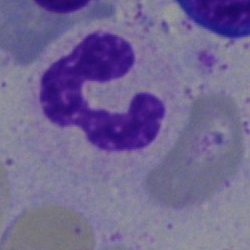
A neutrophil (segmented) on a bone marrow smear.